Peripheral blood film — 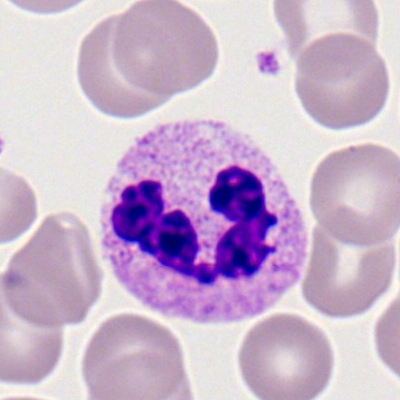Q: What is shown here?
A: It is a neutrophil (segmented).